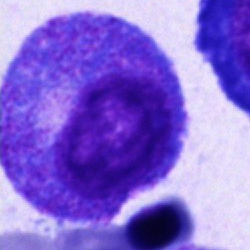Single-cell crop from a bone marrow smear: promyelocyte.